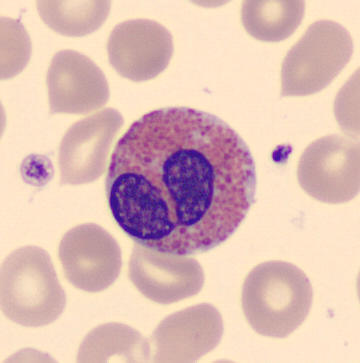

Specimen: peripheral blood film.
Cell type: eosinophil.
Lineage: myeloid.
Preparation: 360×363.